Bone marrow smear · 250×250 px · May-Grünwald-Giemsa/Pappenheim stain: 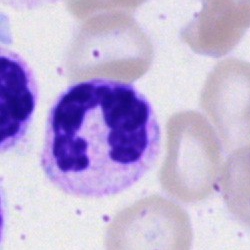Cell at the center identified as a polymorphonuclear neutrophil.